Bone marrow aspirate smear — 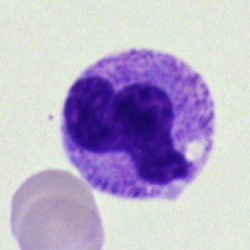 Morphological class — band-form neutrophil.